Bone marrow aspirate smear · image size 250×250:
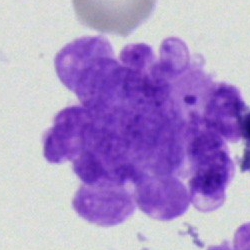
The cell shown is an artefact.